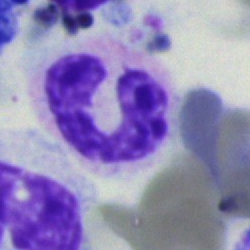

Morphology → neutrophil (segmented).